Bone marrow smear.
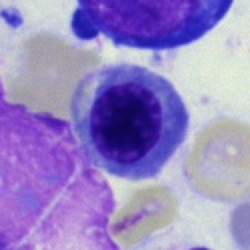A nucleated red cell.